Bone marrow aspirate smear — 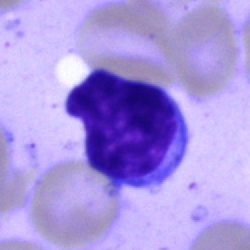{"cell_type": "lymphocyte", "lineage": "lymphoid"}